250 by 250 pixels. Bone marrow smear. Field centered on one cell: 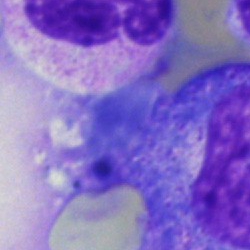

This is an artefact.